Peripheral blood film; cell of interest centered in the field — 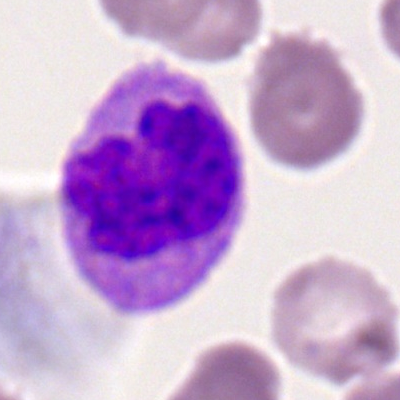
Monocyte.